Peripheral blood film. Field centered on one cell. CellaVision DM96 digital cell image:
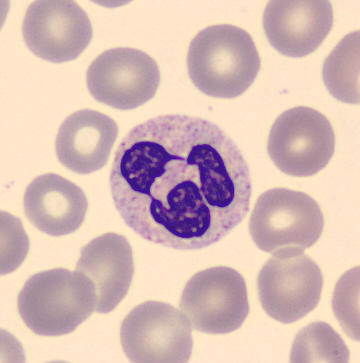

Q: What is this?
A: It is a polymorphonuclear neutrophil.